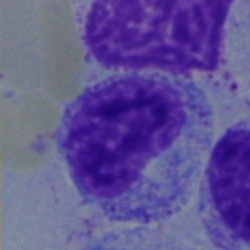Impression → myelocyte.